Peripheral blood smear: 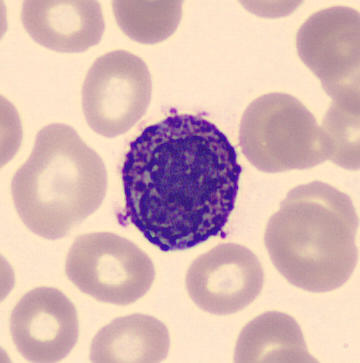 Specimen: peripheral blood smear.
Cell type: basophil.
Lineage: myeloid.